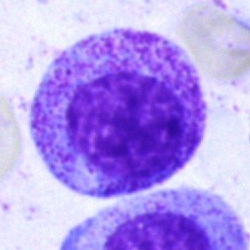Morphology consistent with a myelocyte.